Peripheral blood film — 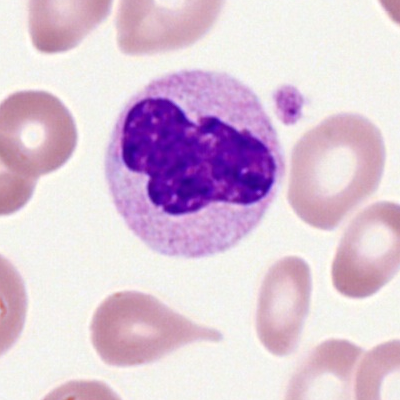
Q: Which cell type is shown here?
A: A neutrophil (segmented).